Bone marrow smear; May-Grünwald-Giemsa stain.
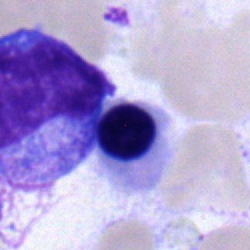 Morphological class: nucleated red blood cell.